Bone marrow aspirate smear; 40× oil immersion: 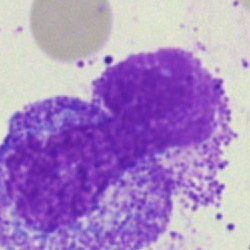

Morphology consistent with an artefact.